Bone marrow smear
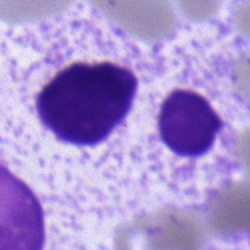

Morphological class: segmented neutrophil.